Cropped around one cell. 250×250 px. Bone marrow smear:
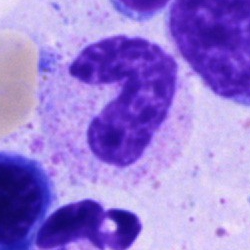Q: What is the morphological classification of this cell?
A: This is a band-form neutrophil.